Bone marrow aspirate smear — 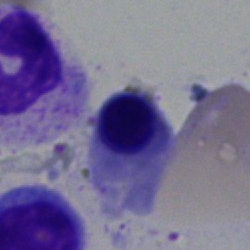 Erythroblast.